Cropped around one cell · bone marrow smear — 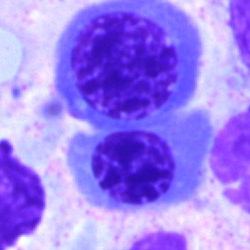 This is a nucleated red cell.